Bone marrow aspirate smear.
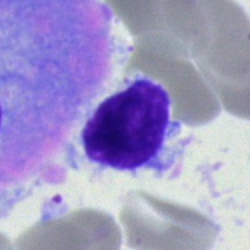

Q: What is shown here?
A: A lymphocyte.